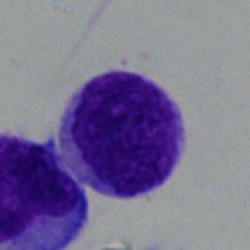

A lymphocyte.